Bone marrow aspirate smear: 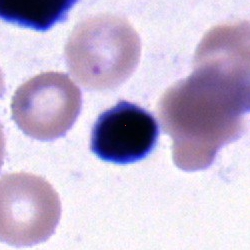

The cell is lymphocyte.